Bone marrow aspirate smear — 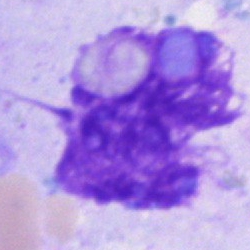 Morphology consistent with an artefact.